Brightfield microscopy, 40× oil immersion; bone marrow aspirate smear.
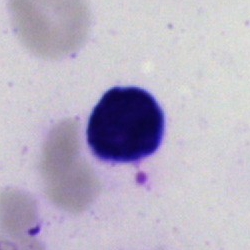 Q: What is shown here?
A: This is an artifact.